Bone marrow smear: 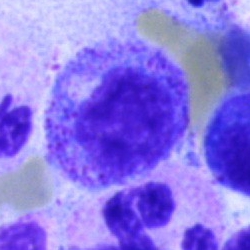
Specimen: bone marrow aspirate smear.
Morphological class: myelocyte.
Lineage: myeloid.